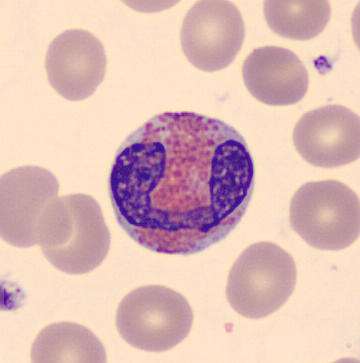This is an eosinophilic granulocyte. Image: Peripheral blood film.